Bone marrow smear.
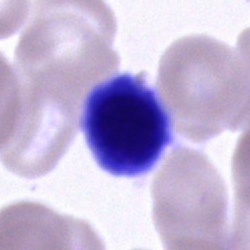
The cell shown is a lymphocyte.